May-Grünwald-Giemsa/Pappenheim stain. Bone marrow aspirate smear:
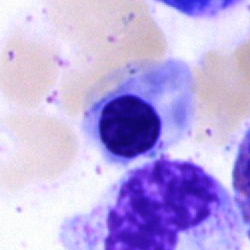Morphological class = normoblast.